Pappenheim-stained · bone marrow smear:
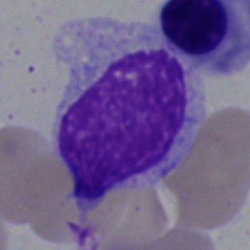
Specimen: bone marrow aspirate smear.
Cell type: unidentifiable cell.